Bone marrow aspirate smear — 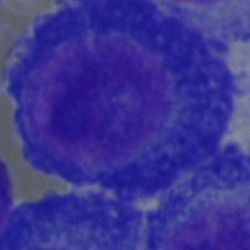 Q: What is the morphological classification of this cell?
A: This is a plasma cell.